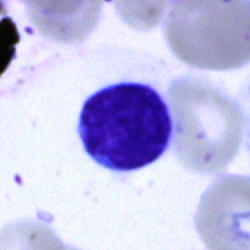Showing a lymphocyte.